Bone marrow smear; cropped around one cell — 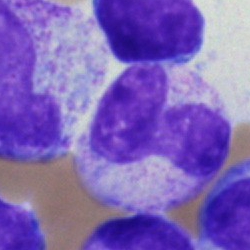 Impression → stab cell.